40× objective, oil immersion · bone marrow smear — 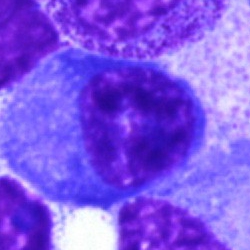

Cell — plasmacyte.